250 by 250 pixels. Brightfield microscopy, 40× oil immersion. Bone marrow smear:
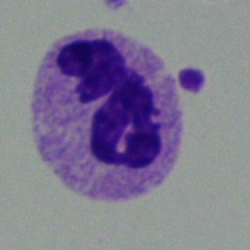Morphological class — polymorphonuclear neutrophil.